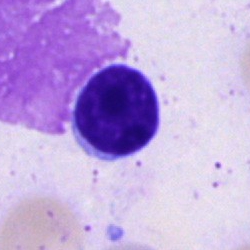
Specimen: bone marrow smear.
Classification: lymphocyte.